Bone marrow aspirate smear · 250 by 250 pixels.
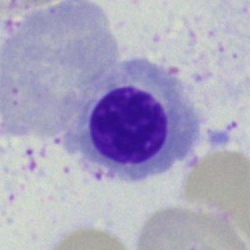

Classification: nucleated red blood cell.